Bone marrow aspirate smear · May-Grünwald-Giemsa/Pappenheim stain: 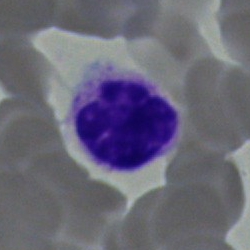 Cell: polymorphonuclear neutrophil.